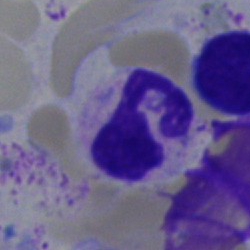 Cell = neutrophil (segmented).